Peripheral blood film. Brightfield, 100× oil-immersion objective:
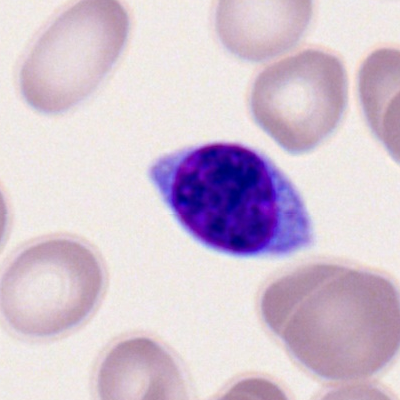Cell at the center identified as a lymphocyte.